Peripheral blood smear
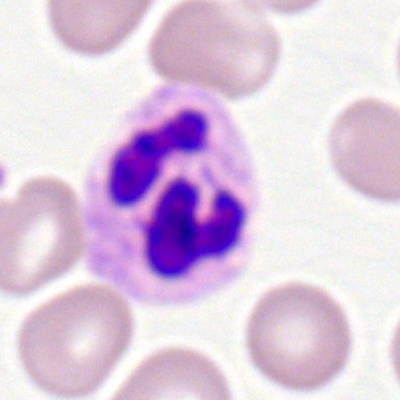 Cell: neutrophil (segmented).